Bone marrow smear: 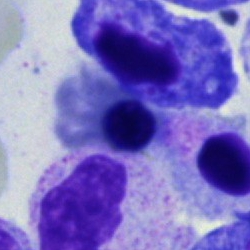 Specimen: bone marrow smear.
Morphological class: erythroblast.
Lineage: erythroid.